Bone marrow smear · 250×250 px: 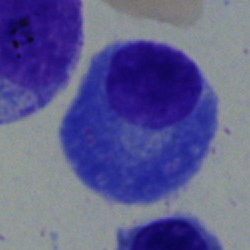The cell is plasma cell.